Bone marrow aspirate smear.
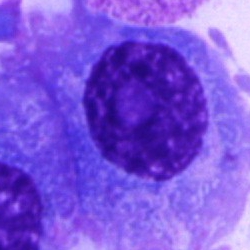
Impression — plasmacyte.